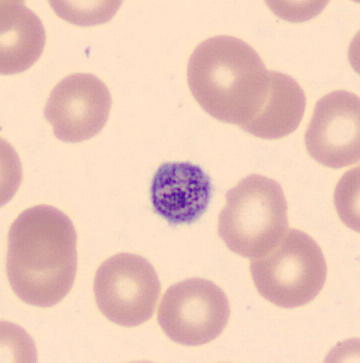

Identified as a thrombocyte.

Peripheral blood smear.